Cropped around one cell; bone marrow aspirate smear.
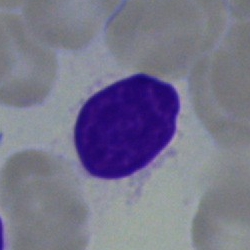

Impression → lymphocyte.